100× oil immersion, 14.14 px/µm; peripheral blood film.
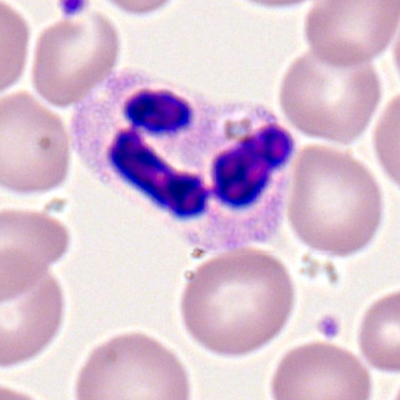Cell type: segmented neutrophil.